Bone marrow aspirate smear; cell of interest centered in the field; 250×250
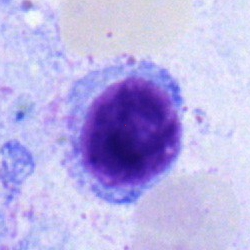Cell at the center identified as a lymphocyte.